Bone marrow smear:
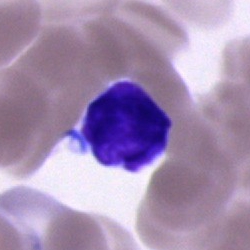 Lymphocyte.